Bone marrow smear.
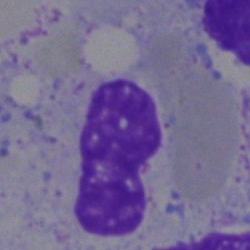
Showing a band-form neutrophil.